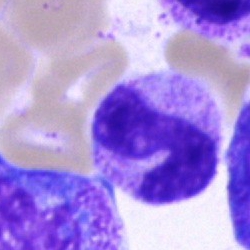Morphology — band neutrophil.